400×400; 100× oil immersion, 14.14 px/µm; peripheral blood film.
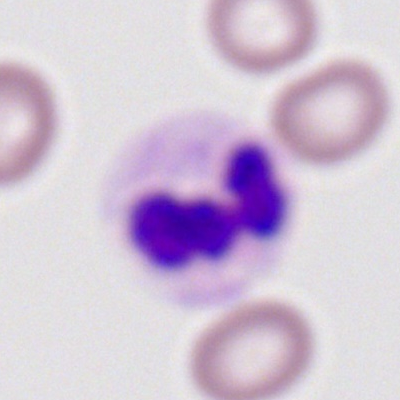Specimen: peripheral blood film.
Classification: segmented neutrophil.